Bone marrow smear: 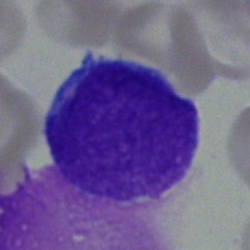 A blast cell.